Bone marrow smear.
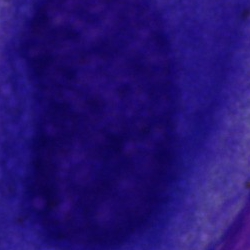
Artefact.